Cell of interest centered in the field. Bone marrow aspirate smear:
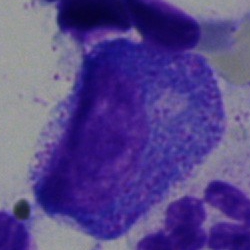Cell — progranulocyte.